Bone marrow aspirate smear; 250×250; 40× objective, oil immersion
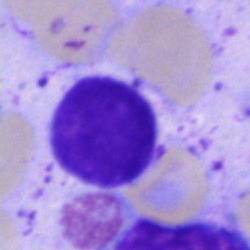
This is a lymphocyte.